Cropped around one cell. Bone marrow aspirate smear:
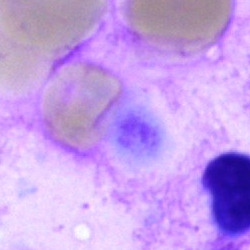

This is an artefact.